Image size 250×250. Bone marrow smear — 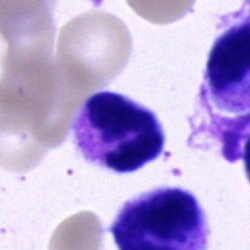Q: What is the morphological classification of this cell?
A: This is a polymorphonuclear neutrophil.